Bone marrow aspirate smear — 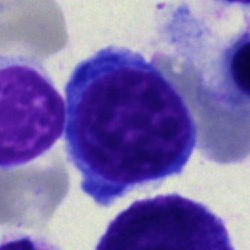 Showing a lymphocyte.